40× objective, oil immersion; bone marrow smear — 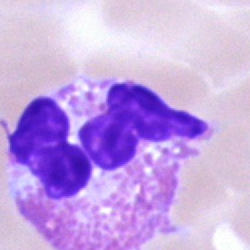 Eosinophilic granulocyte.